Bone marrow aspirate smear; cropped around one cell; Pappenheim-stained:
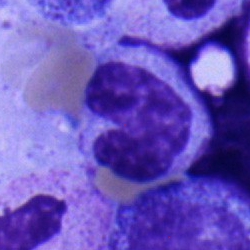 Neutrophil (band).